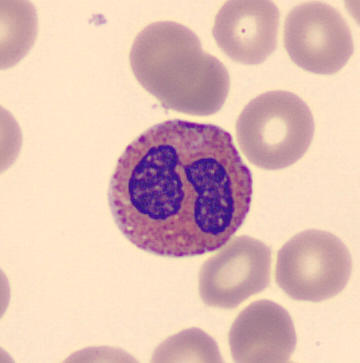
Q: What type of cell is this?
A: This is an eosinophil.
Image: Peripheral blood film.